Bone marrow aspirate smear: 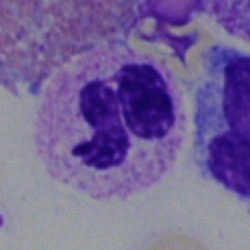
Specimen: bone marrow smear.
Classification: segmented neutrophil.
Lineage: myeloid.